Peripheral blood film; 400 by 400 pixels: 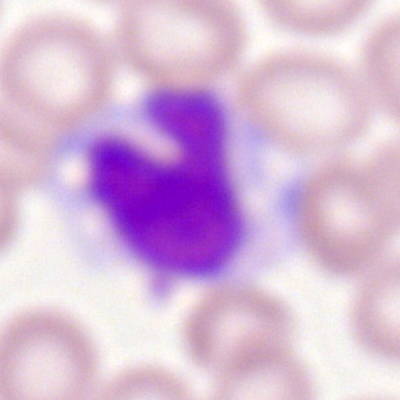Cell — monocyte.